Bone marrow smear · May-Grünwald-Giemsa/Pappenheim stain — 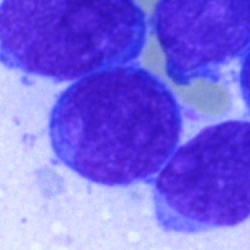

Showing a blast cell.